Bone marrow aspirate smear:
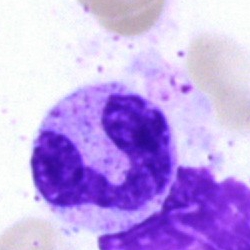
Cell at the center identified as a segmented neutrophil.